Brightfield, 100× oil-immersion objective. Peripheral blood film
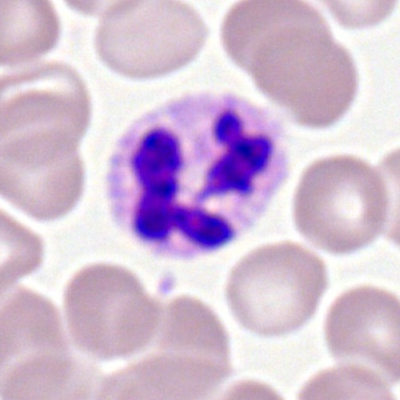Cell type: segmented neutrophil.